Bone marrow aspirate smear
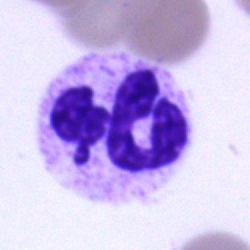
Morphology → polymorphonuclear neutrophil.